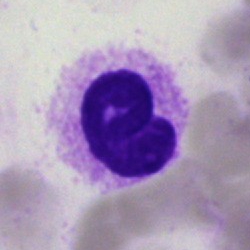
Q: Identify the cell.
A: It is a neutrophil (segmented).